250×250 px. Bone marrow smear.
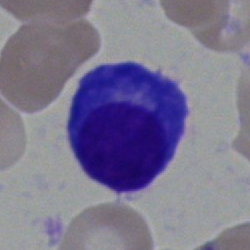
A plasma cell.